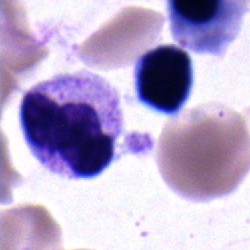
Impression → polymorphonuclear neutrophil.